Bone marrow aspirate smear.
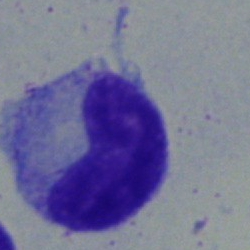

Morphology consistent with a metamyelocyte.